Bone marrow aspirate smear
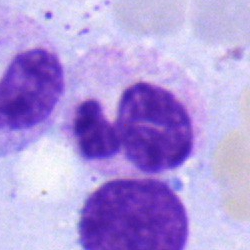 Q: Which cell type is shown here?
A: It is a neutrophil (segmented).